Brightfield microscopy, 40× oil immersion · bone marrow aspirate smear: 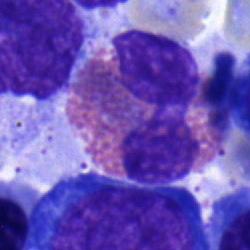 Morphology consistent with an eosinophilic granulocyte.